Bone marrow smear · 250×250 — 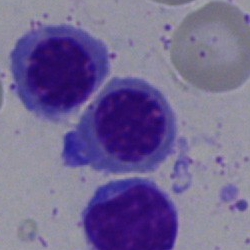 Classification = nucleated red cell.